Bone marrow smear: 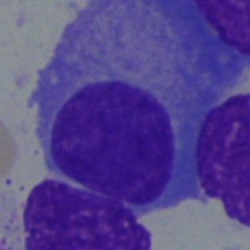
Plasma cell.